Bone marrow aspirate smear: 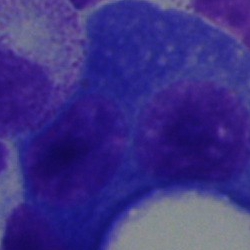 Cell: plasma cell.